Cell of interest centered in the field. Bone marrow aspirate smear — 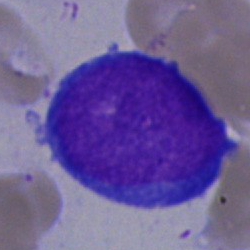
Cell = blast.